Peripheral blood smear. Single-cell crop.
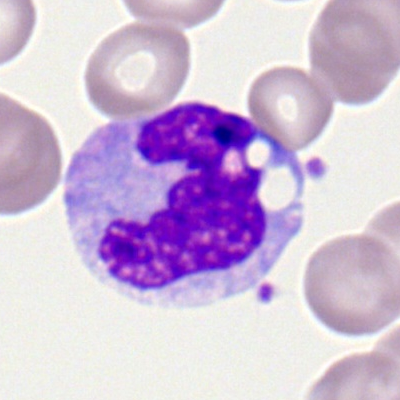
Specimen: peripheral blood smear.
Classification: monocyte.
Lineage: myeloid.